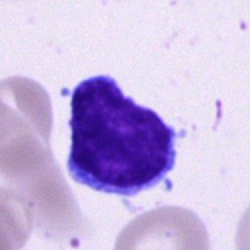 Showing a lymphocyte.